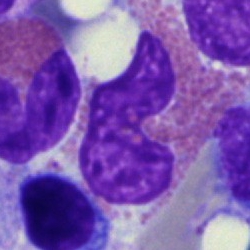
An eosinophilic granulocyte.